Bone marrow aspirate smear — 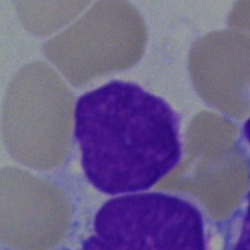 A blast cell.